Peripheral blood smear — 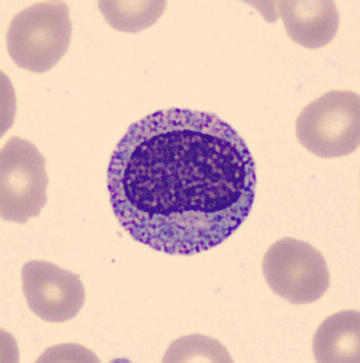 Specimen: peripheral blood smear.
Morphological class: myelocyte.
Lineage: myeloid.